40× objective, oil immersion. Bone marrow smear — 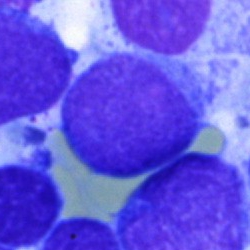
Showing a blast cell.